Bone marrow aspirate smear. 250×250 — 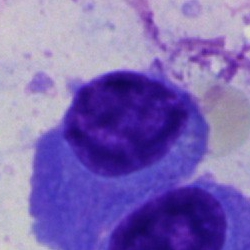

{"cell_type": "plasmacyte", "lineage": "lymphoid"}